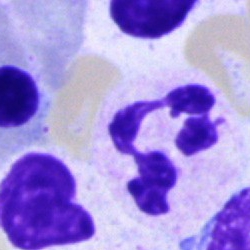
Cell — neutrophil (segmented).